Bone marrow smear. Cell of interest centered in the field. 40× oil immersion
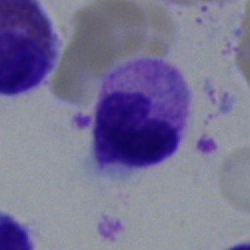Specimen: bone marrow aspirate smear.
Morphological class: neutrophil (segmented).
Lineage: myeloid.